250×250 px; brightfield, 40× oil-immersion objective; bone marrow aspirate smear — 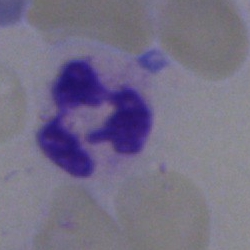Polymorphonuclear neutrophil.